Bone marrow aspirate smear; cropped around one cell: 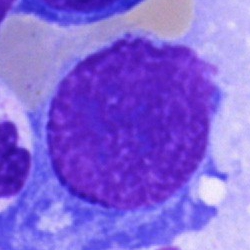
Cell — artifact.